Bone marrow smear; 250×250 px — 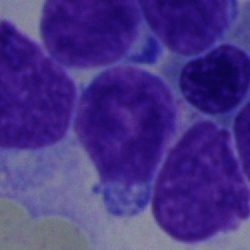

This is a blast cell.